Bone marrow smear: 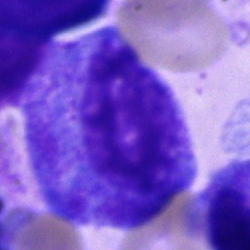

Specimen: bone marrow aspirate smear.
Cell type: promyelocyte.
Lineage: myeloid.